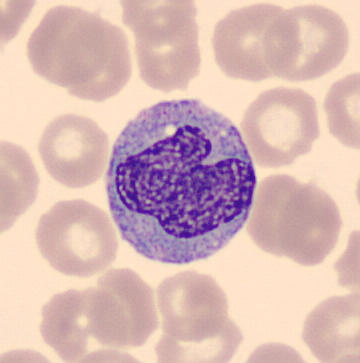 Q: What is the morphological classification of this cell?
A: A monocyte.